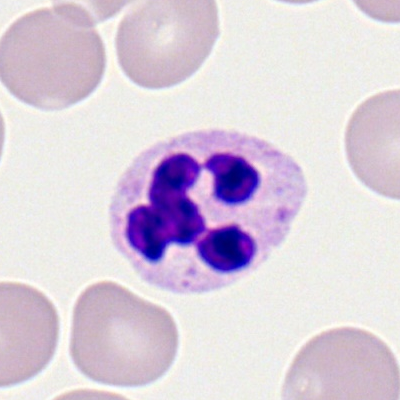

A segmented neutrophil on a peripheral blood smear.